Bone marrow aspirate smear; 40× objective, oil immersion
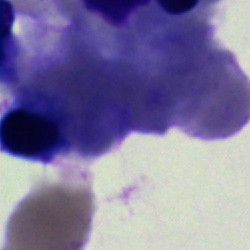{"cell_type": "artefact"}